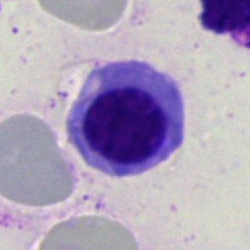

{"cell_type": "erythroblast"}